40× objective, oil immersion; bone marrow smear:
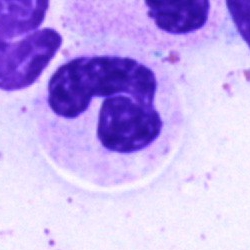 A polymorphonuclear neutrophil.